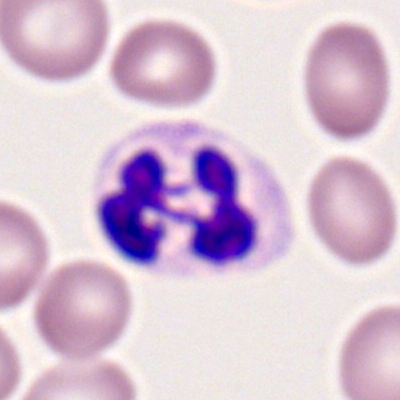 A polymorphonuclear neutrophil.